Bone marrow smear.
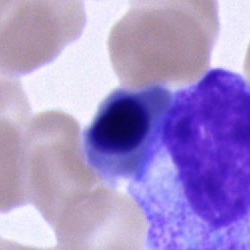

A normoblast.